Image size 250×250. Bone marrow smear
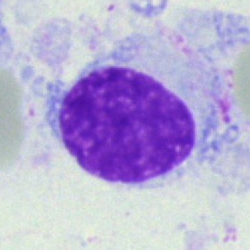Morphology consistent with a hairy cell.